Bone marrow smear; cropped around one cell: 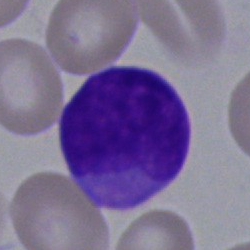 Q: What is the morphological classification of this cell?
A: A blast.